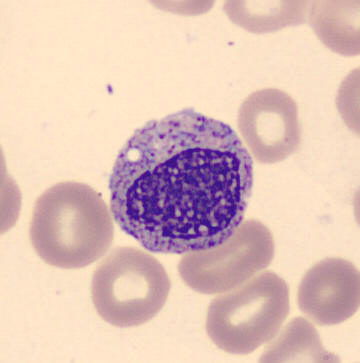

Q: What is shown here?
A: This is a myelocyte.

Peripheral blood smear; CellaVision DM96 digital cell image.